Bone marrow smear — 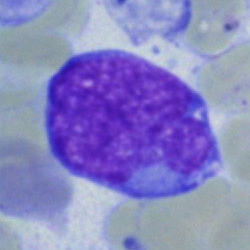Specimen: bone marrow aspirate smear.
Cell type: blast cell.